250×250 px; bone marrow smear: 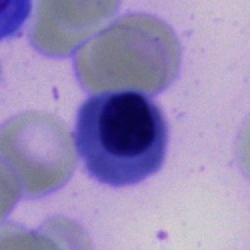This is an artifact.